MGG-stained. Bone marrow smear:
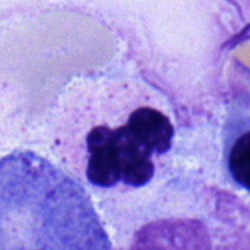

Showing a segmented neutrophil.